Peripheral blood film.
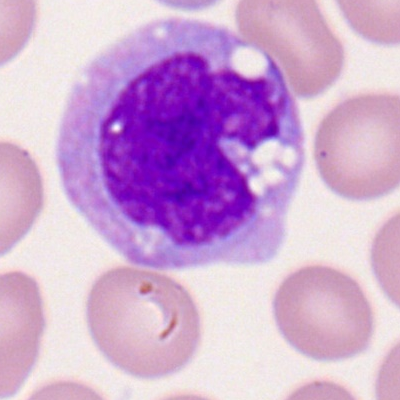Cell = monocyte.